MGG-stained · bone marrow smear — 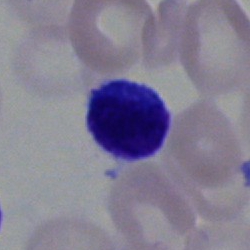
{"cell_type": "lymphocyte", "lineage": "lymphoid"}